250 by 250 pixels · bone marrow smear — 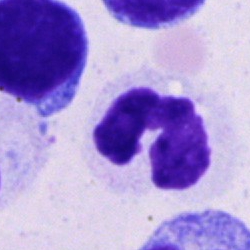

Cell type — segmented neutrophil.